May-Grünwald-Giemsa stain; bone marrow aspirate smear; single-cell crop.
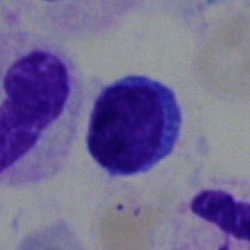 Classification: lymphocyte.